Pappenheim-stained · image size 250×250 · bone marrow smear: 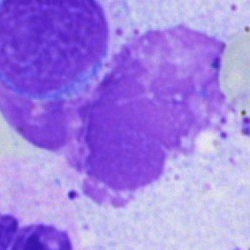Morphology → artefact.